Bone marrow smear — 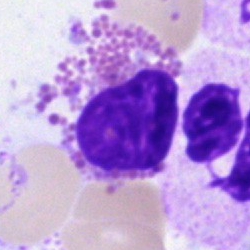

Specimen: bone marrow smear.
Morphological class: eosinophil.